40× oil immersion. Bone marrow aspirate smear — 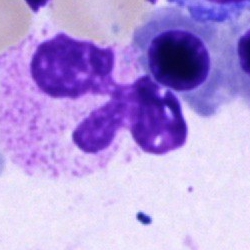 Q: What cell is this?
A: Segmented neutrophil.